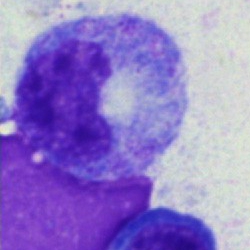 Q: What type of cell is this?
A: Promyelocyte.